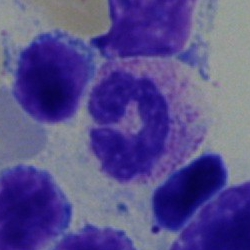

Polymorphonuclear neutrophil.